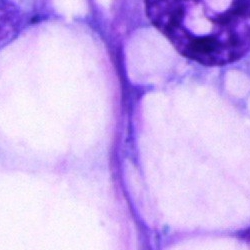 Classification: artefact.